Single-cell crop · bone marrow smear: 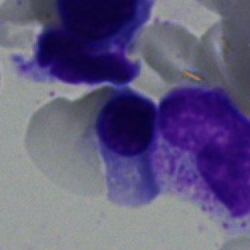The classification is nucleated red blood cell.